Bone marrow smear.
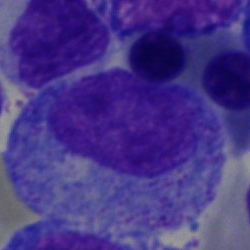

Morphology consistent with a promyelocyte.